Bone marrow smear.
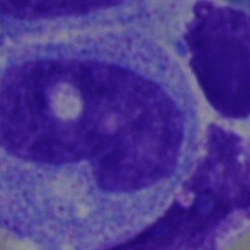Cell: monocyte.